250 by 250 pixels · bone marrow aspirate smear · May-Grünwald-Giemsa/Pappenheim stain
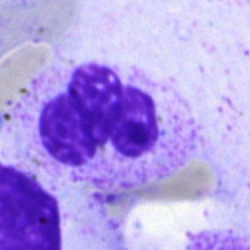 Classification = polymorphonuclear neutrophil.